Cell of interest centered in the field; bone marrow smear; May-Grünwald-Giemsa/Pappenheim stain
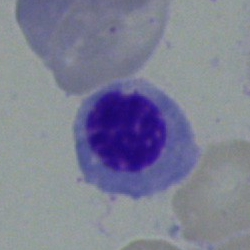

{"cell_type": "erythroblast"}